Bone marrow smear:
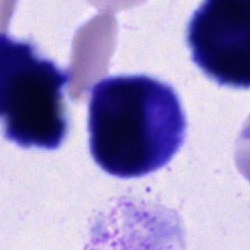 Showing an unidentifiable cell.